40× objective, oil immersion. Bone marrow smear — 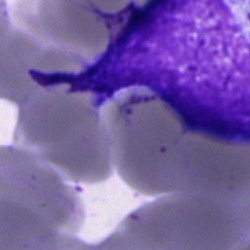 Q: What is shown here?
A: It is an artifact.